Bone marrow aspirate smear · cell of interest centered in the field
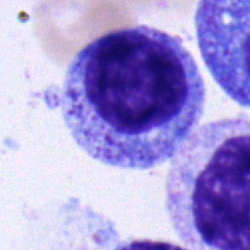The cell is myelocyte.